Bone marrow smear. Image size 250×250.
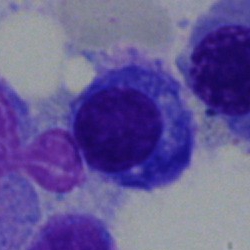Q: Which cell type is shown here?
A: A plasma cell.